Bone marrow smear — 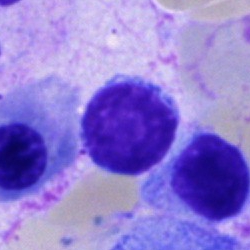Cell = lymphocyte.